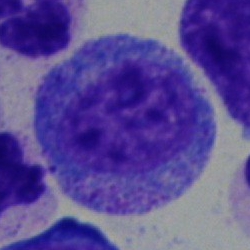

Bone marrow aspirate smear, cell at the center — progranulocyte.